Bone marrow smear
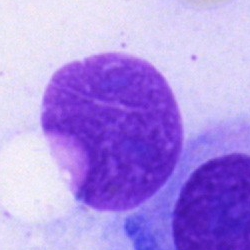 The cell is artifact.